Pappenheim-stained. Image size 250×250. Bone marrow aspirate smear.
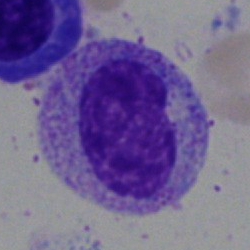
Showing a metamyelocyte.